Image size 250×250; bone marrow aspirate smear — 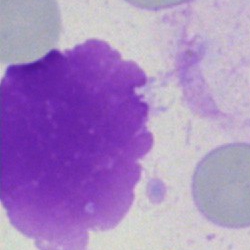The classification is artefact.